Pappenheim-stained; bone marrow aspirate smear: 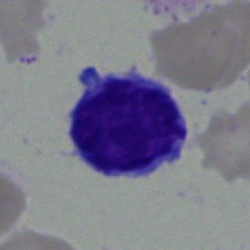
Q: What is shown here?
A: Lymphocyte.